Bone marrow smear: 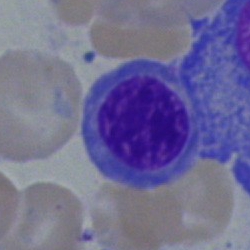 Cell type: nucleated red cell.